Bone marrow aspirate smear.
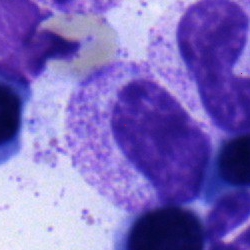Cell: metamyelocyte.